250×250 · bone marrow smear — 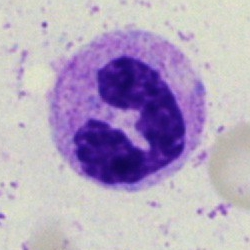 Q: Identify the cell.
A: This is a neutrophil (segmented).